Bone marrow smear: 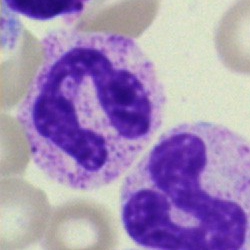 Classification = segmented neutrophil.